400×400; peripheral blood smear; 100× objective, oil immersion:
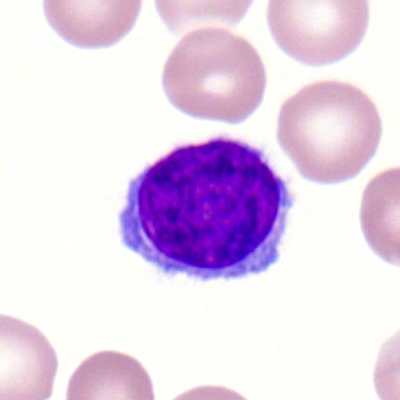

Cell at the center identified as a typical lymphocyte.